Bone marrow aspirate smear:
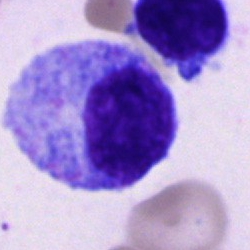
Morphological class: progranulocyte.